Bone marrow aspirate smear:
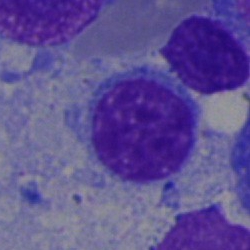Q: What is the morphological classification of this cell?
A: Lymphocyte.